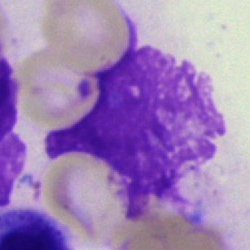Artifact.